Bone marrow aspirate smear — 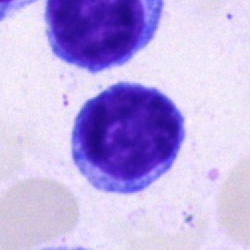
Q: What type of cell is this?
A: It is a lymphocyte.